Bone marrow aspirate smear.
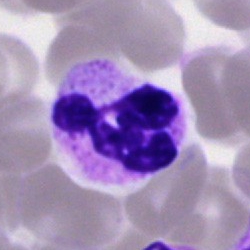Q: What cell is this?
A: Neutrophil (segmented).